Bone marrow aspirate smear:
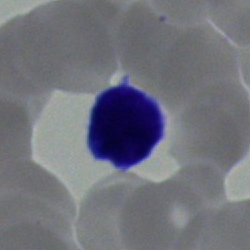Specimen: bone marrow aspirate smear.
Cell: lymphocyte.
Lineage: lymphoid.